250×250 · bone marrow smear
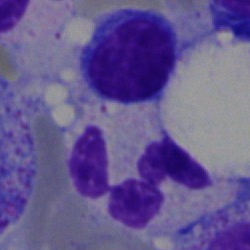 Impression → neutrophil (segmented).